Cell of interest centered in the field. Bone marrow aspirate smear.
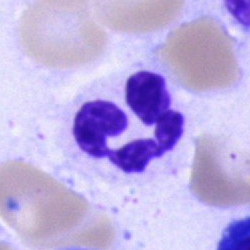

Q: What is shown here?
A: A segmented neutrophil.